40× oil immersion; bone marrow smear; field centered on one cell.
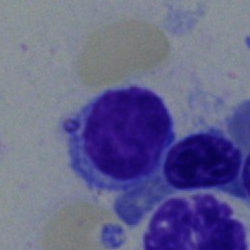Morphology → lymphocyte.